Bone marrow aspirate smear: 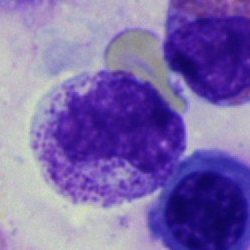
Showing a metamyelocyte.